Bone marrow aspirate smear:
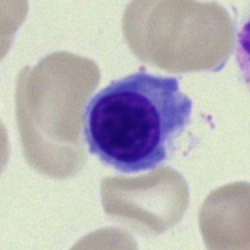
Q: What is shown here?
A: Nucleated red cell.